Bone marrow aspirate smear. MGG-stained. Brightfield microscopy, 40× oil immersion.
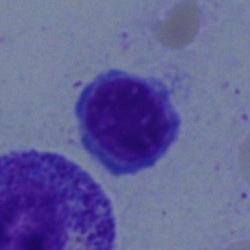 Normoblast.